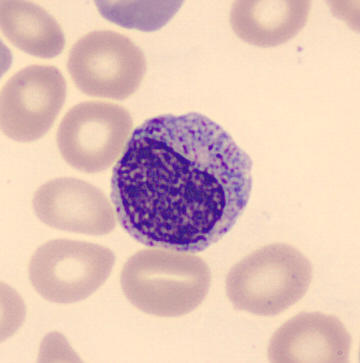
Peripheral blood smear.
Morphology — myelocyte.